Brightfield, 40× oil-immersion objective. Bone marrow aspirate smear. Field centered on one cell: 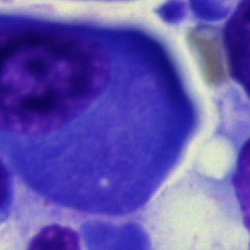Showing a plasmacyte.